MGG-stained; bone marrow aspirate smear — 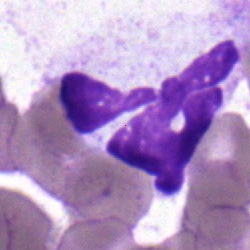 Showing a neutrophil (segmented).